Bone marrow aspirate smear; Pappenheim-stained.
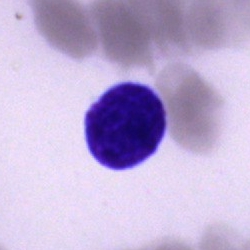
Morphology consistent with a lymphocyte.